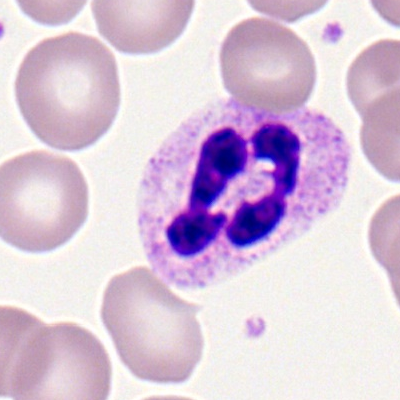

A neutrophil (segmented) on a peripheral blood smear.